Bone marrow aspirate smear: 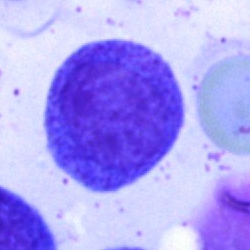
Morphology consistent with an unidentifiable cell.